Bone marrow aspirate smear — 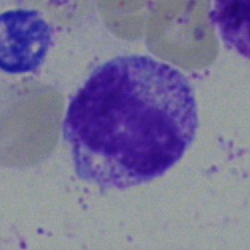Showing a metamyelocyte.